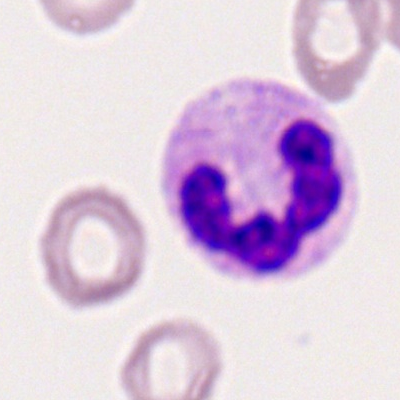

Single-cell crop from a peripheral blood smear: polymorphonuclear neutrophil.